Bone marrow aspirate smear — 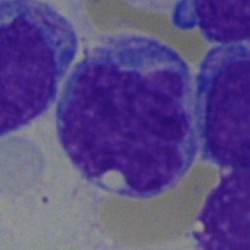 Impression → blast.